Bone marrow smear. Brightfield, 40× oil-immersion objective:
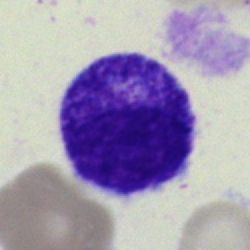
Myelocyte.